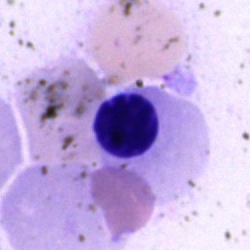Nucleated red blood cell.